Bone marrow aspirate smear
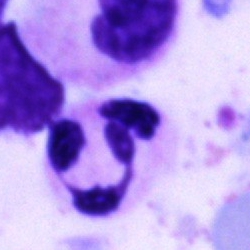 Classification = neutrophil (segmented).